Peripheral blood film — 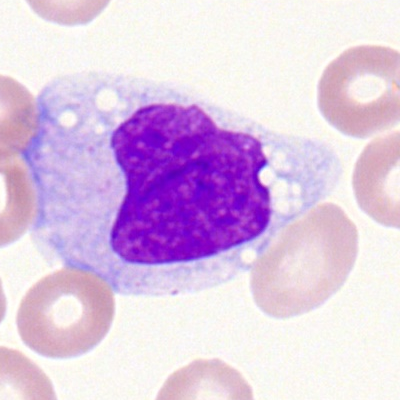 Showing a monocyte.